Bone marrow aspirate smear
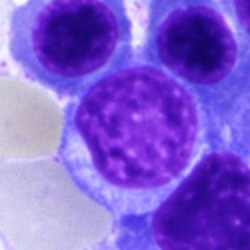 Specimen: bone marrow smear.
Cell type: lymphocyte.
Lineage: lymphoid.